MGG-stained; brightfield, 40× oil-immersion objective; bone marrow smear.
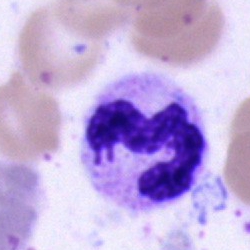Q: Which cell type is shown here?
A: It is a segmented neutrophil.